Image size 250×250. Bone marrow aspirate smear
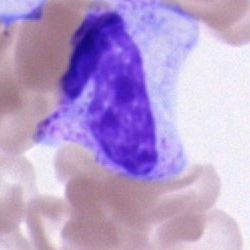
Cell type = unidentifiable cell.